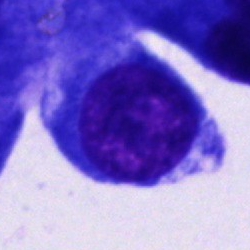 Bone marrow smear showing a cell not matching the other categories.